Peripheral blood smear · cropped around one cell · M8 digital microscope (Precipoint), 100× oil immersion
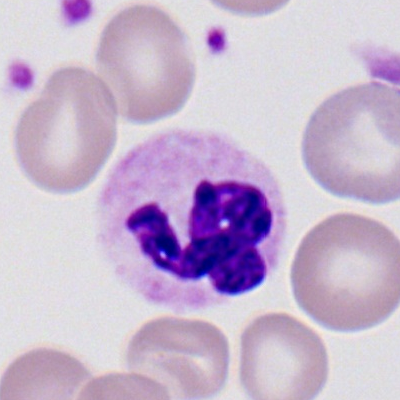Q: Identify the cell.
A: This is a neutrophil (segmented).